Peripheral blood smear
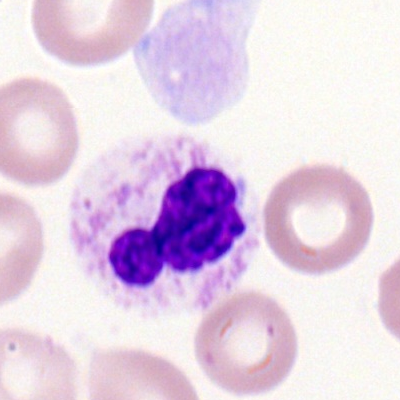
Impression → segmented neutrophil.